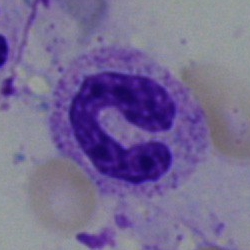 Bone marrow aspirate smear, cell at the center — band-form neutrophil.